MGG-stained · bone marrow smear: 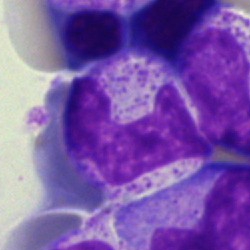
Morphology → neutrophil (band).